Bone marrow smear: 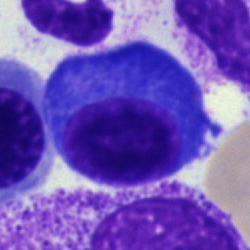Morphology → plasma cell.